Bone marrow smear
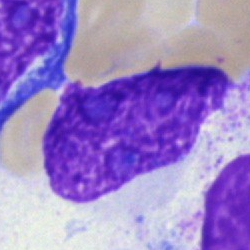

Classification: artefact.